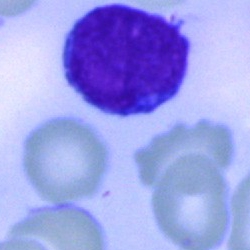
Q: What cell is this?
A: It is a lymphocyte.